Bone marrow smear. 250 by 250 pixels
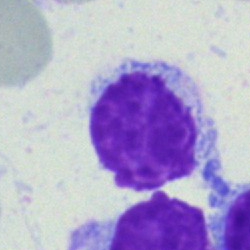

Lymphocyte.